Brightfield, 40× oil-immersion objective; bone marrow aspirate smear
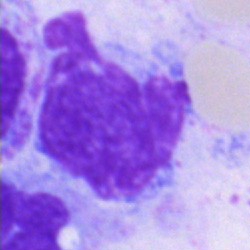

Impression — artefact.